Romanowsky-stained. Peripheral blood smear.
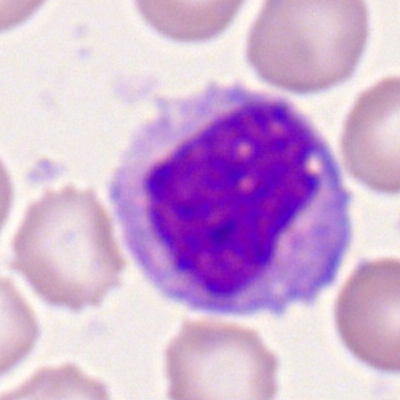Specimen: peripheral blood film.
Classification: monocyte.
Lineage: myeloid.